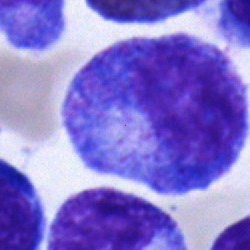 Showing a progranulocyte.